Bone marrow aspirate smear:
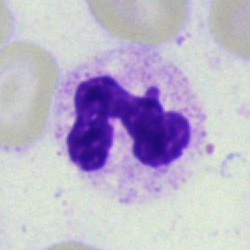Impression — neutrophil (segmented).